Romanowsky-stained · peripheral blood smear: 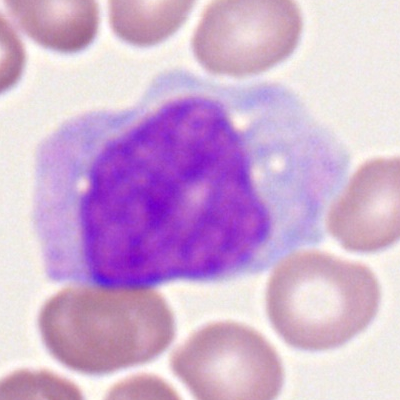Classification = monocyte.